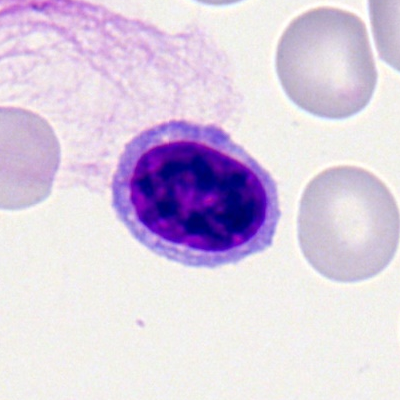
Classification — lymphocyte.